Bone marrow smear:
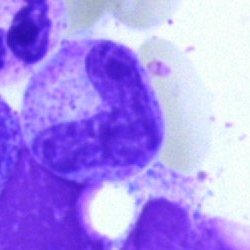Morphology consistent with a band-form neutrophil.